May-Grünwald-Giemsa/Pappenheim stain · bone marrow smear
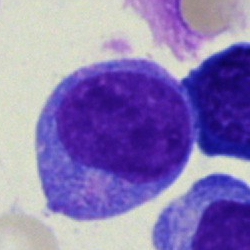

Morphology consistent with a blast cell.